Bone marrow aspirate smear: 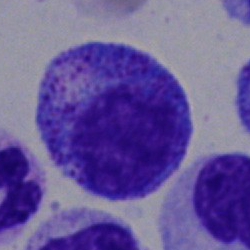 This is a progranulocyte.